Bone marrow aspirate smear
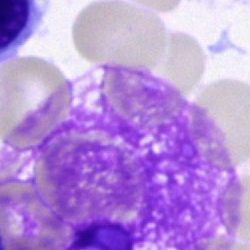

Q: What is shown here?
A: An artefact.